M8 digital microscope (Precipoint), 100× oil immersion; peripheral blood smear; 400×400.
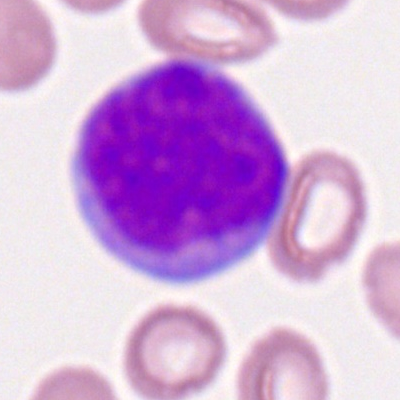The classification is myeloblast.